Bone marrow aspirate smear. Cell of interest centered in the field.
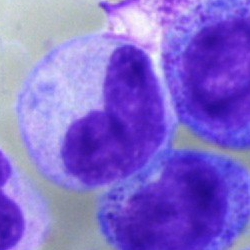 Specimen: bone marrow smear.
Morphological class: metamyelocyte.
Lineage: myeloid.